Peripheral blood film; M8 digital microscope (Precipoint), 100× oil immersion; 400 by 400 pixels:
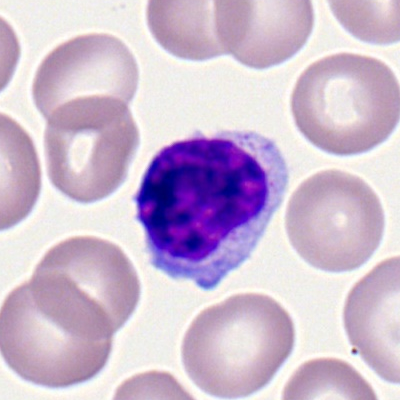
The classification is typical lymphocyte.